Brightfield microscopy, 40× oil immersion. Bone marrow smear. MGG-stained.
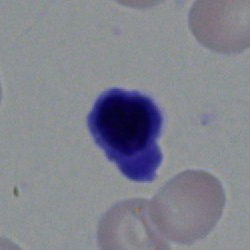 Q: Identify the cell.
A: An erythroblast.